May-Grünwald-Giemsa/Pappenheim stain. Bone marrow smear — 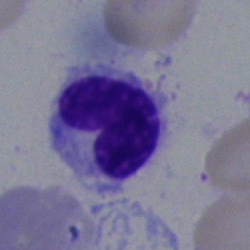Cell = band neutrophil.